Bone marrow smear. Pappenheim-stained. 40× oil immersion — 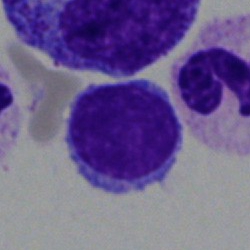

Morphology consistent with a lymphocyte.